Bone marrow smear: 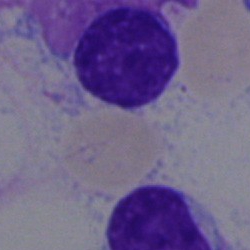Morphological class — lymphocyte.